Bone marrow smear
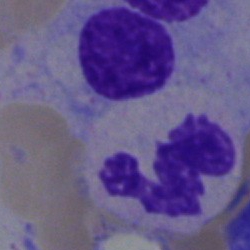

Morphology → segmented neutrophil.